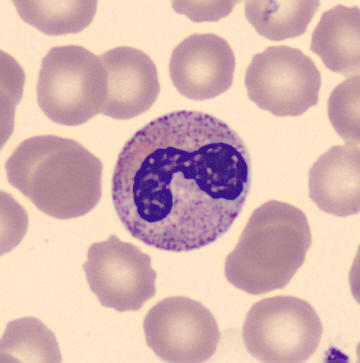
Impression — stab cell.
Peripheral blood film · CellaVision DM96.